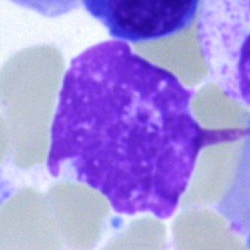

Cell type: artifact.